Cropped around one cell; peripheral blood smear:
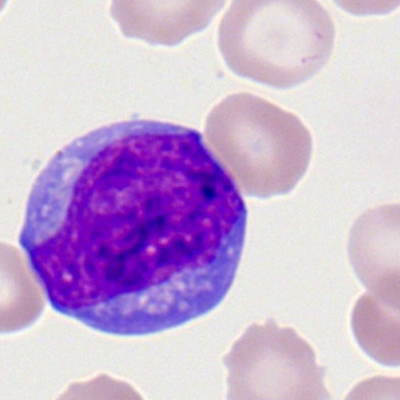
The cell shown is a myeloid blast.